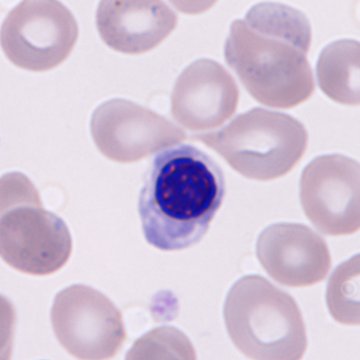

Acquisition: Peripheral blood smear.
Morphology — nucleated red cell.